Bone marrow aspirate smear: 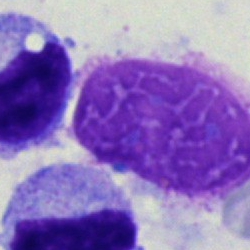
Cell at the center identified as an artefact.